Bone marrow smear; 250 by 250 pixels
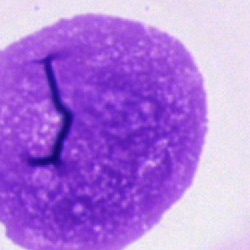{"cell_type": "artifact"}